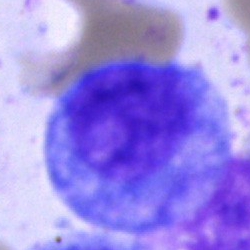

Morphology — progranulocyte.